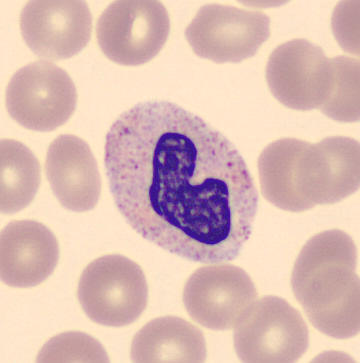

Classification: neutrophil (band).

Image: Peripheral blood film.